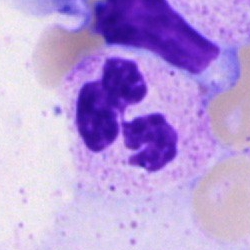
Impression → segmented neutrophil.